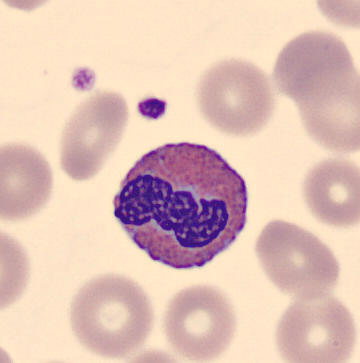

Cell = eosinophil.